May-Grünwald-Giemsa stain · bone marrow smear
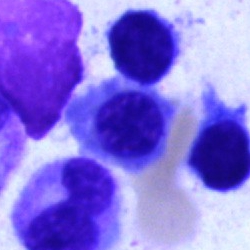 Erythroblast.